Bone marrow smear. 40× oil immersion. Image size 250×250: 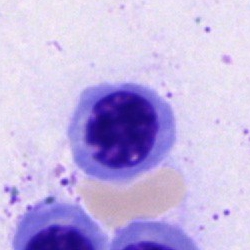
Q: What is the morphological classification of this cell?
A: It is a normoblast.